Single-cell crop · May-Grünwald-Giemsa stain · bone marrow aspirate smear
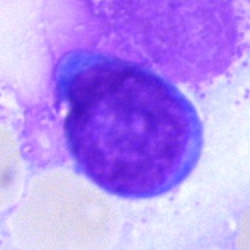 Q: What cell is this?
A: Lymphocyte.